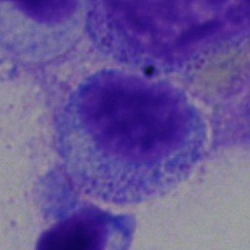
Morphological class — myelocyte.